Brightfield, 40× oil-immersion objective · bone marrow smear.
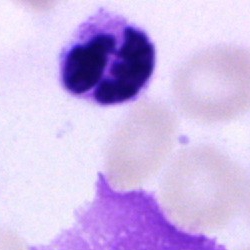 Cell at the center identified as a polymorphonuclear neutrophil.